Bone marrow aspirate smear
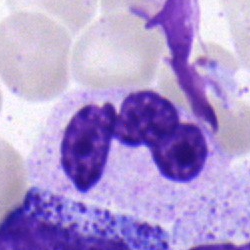

{"cell_type": "segmented neutrophil"}